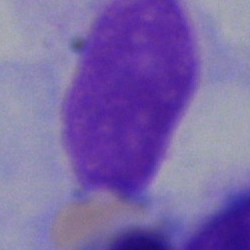

Cell = artefact.